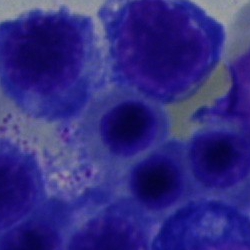

Impression → nucleated red blood cell.